Bone marrow aspirate smear: 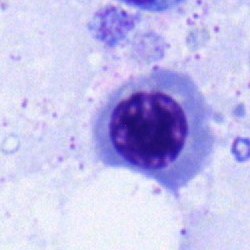Cell: normoblast.